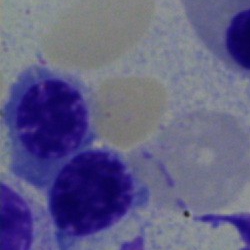
Morphology — nucleated red cell.